Field centered on one cell; bone marrow smear; 40× oil immersion: 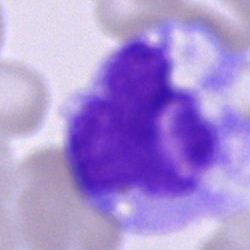

Showing an unidentifiable cell.